Bone marrow aspirate smear: 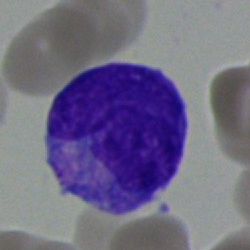
Specimen: bone marrow smear.
Cell: blast.